Bone marrow smear
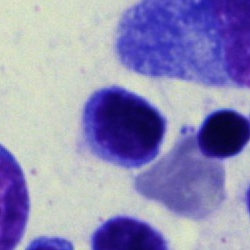
This is a lymphocyte.